Bone marrow aspirate smear: 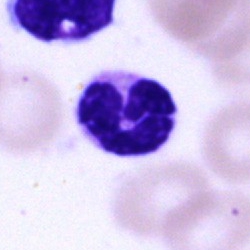
Cell at the center identified as a segmented neutrophil.